Bone marrow aspirate smear — 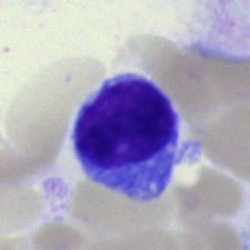Specimen: bone marrow aspirate smear.
Morphological class: lymphocyte.
Lineage: lymphoid.